Bone marrow aspirate smear.
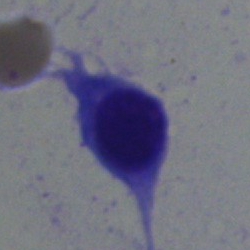

This is a lymphocyte.